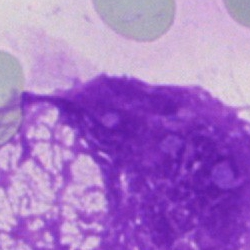
Morphological class — artefact.